Bone marrow aspirate smear.
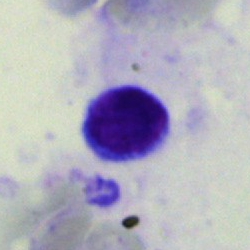Morphology consistent with a lymphocyte.